Romanowsky-type stain. Peripheral blood film. Brightfield, 100× oil-immersion objective:
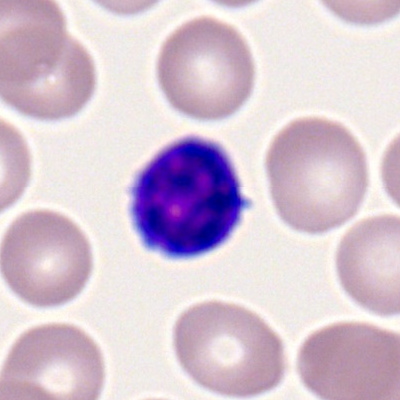

Cell type = typical lymphocyte.